Bone marrow aspirate smear.
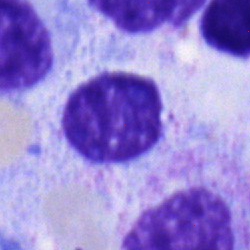This is a lymphocyte.